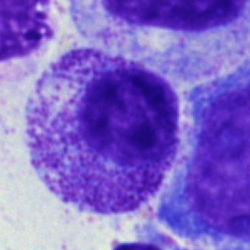
Classification — myelocyte.